Romanowsky stain · peripheral blood film:
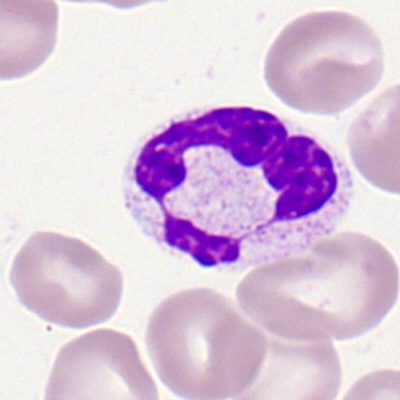

Cell type — polymorphonuclear neutrophil.